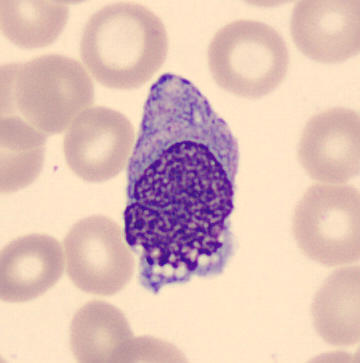 Image: Peripheral blood film. Image size 360×363. May Grünwald-Giemsa stain.

Q: What is shown here?
A: Monocyte.